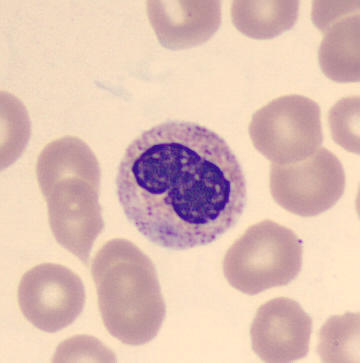
Acquisition: 360 by 363 pixels; peripheral blood smear. Classification — metamyelocyte.